Bone marrow aspirate smear — 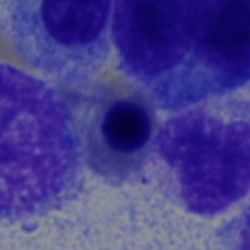 Q: Identify the cell.
A: Nucleated red cell.